May-Grünwald-Giemsa stain. Single-cell crop. Bone marrow aspirate smear:
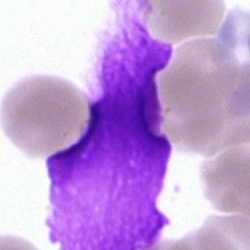Cell at the center identified as an artefact.